Bone marrow aspirate smear; single-cell crop:
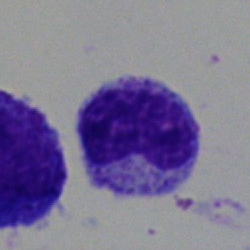{"cell_type": "metamyelocyte", "lineage": "myeloid"}